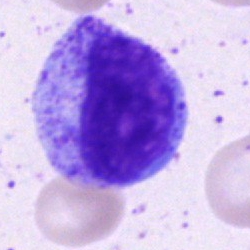

Morphological class: progranulocyte.